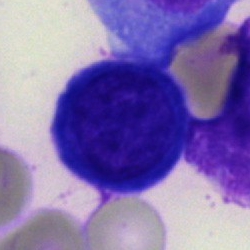 The cell type is blast.